Bone marrow aspirate smear:
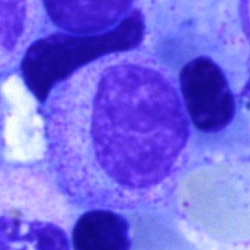

A myelocyte.